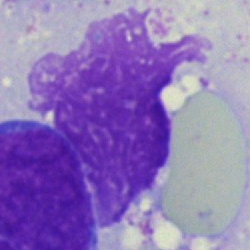
Morphology → artefact.